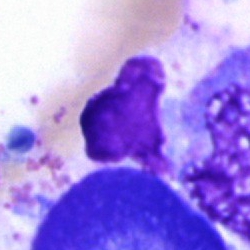
Artefact.